Bone marrow smear.
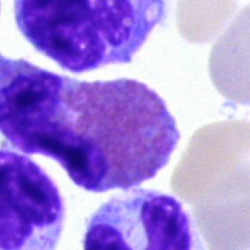 Cell at the center identified as an eosinophilic granulocyte.